Bone marrow smear: 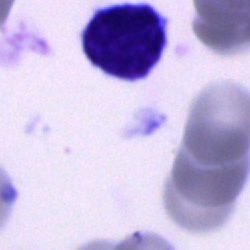

Specimen: bone marrow aspirate smear.
Cell: lymphocyte.
Lineage: lymphoid.